Bone marrow smear:
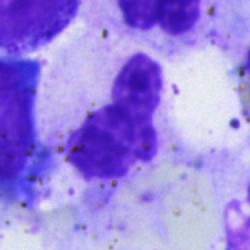
Showing a segmented neutrophil.